Bone marrow smear:
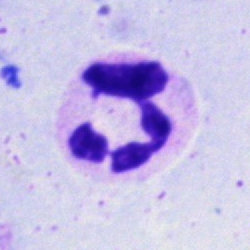 Q: Identify the cell.
A: It is a segmented neutrophil.